Peripheral blood smear
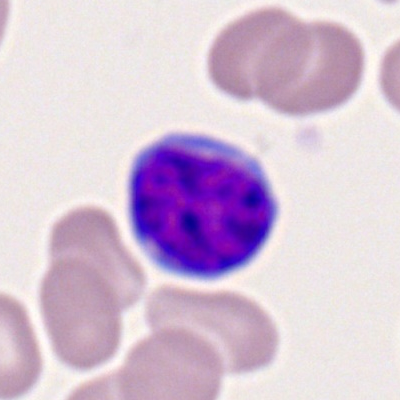 Q: Which cell type is shown here?
A: A typical lymphocyte.